Bone marrow smear. Image size 250×250:
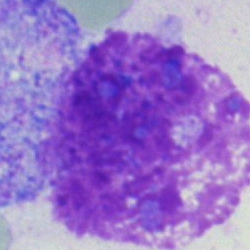 Cell at the center identified as an artifact.